Bone marrow smear: 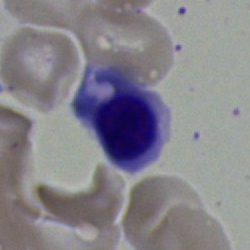
A nucleated red blood cell.